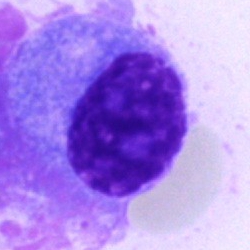
Specimen: bone marrow aspirate smear.
Classification: plasmacyte.
Lineage: lymphoid.